Bone marrow aspirate smear
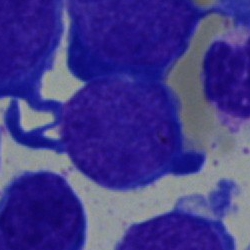 Cell at the center identified as a blast.